Brightfield, 40× oil-immersion objective; bone marrow aspirate smear — 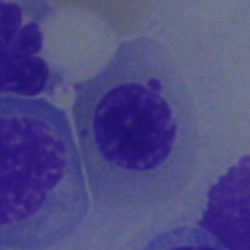Morphological class: nucleated red blood cell.